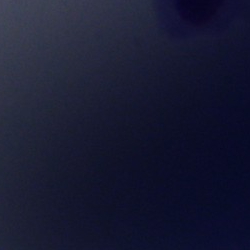Morphology — artefact.